Bone marrow aspirate smear · brightfield microscopy, 40× oil immersion:
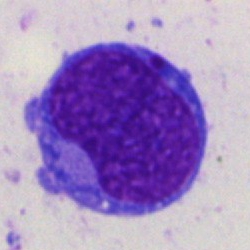{"cell_type": "blast"}